40× oil immersion · 250 by 250 pixels · bone marrow aspirate smear
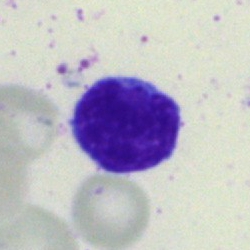 Morphological class: lymphocyte.